Bone marrow smear.
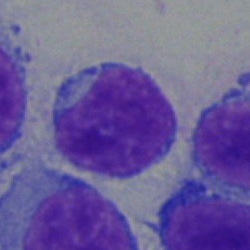 The cell shown is a lymphocyte.